Single-cell crop; peripheral blood film; Romanowsky-type stain.
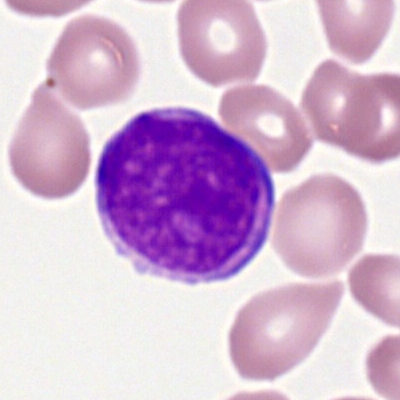

Cell type — myeloid blast.